Bone marrow aspirate smear · single-cell crop
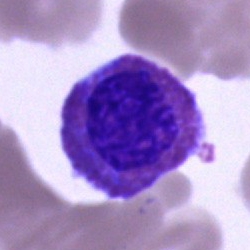

This is an eosinophil.